250×250 px · 40× oil immersion · bone marrow aspirate smear.
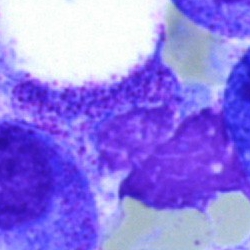
Morphology → artefact.